Bone marrow smear · May-Grünwald-Giemsa stain · cropped around one cell:
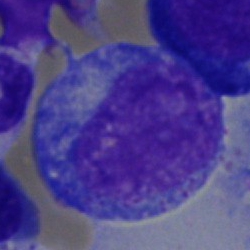
A progranulocyte.